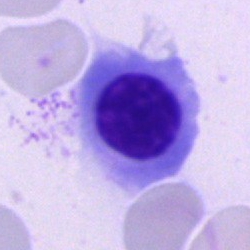 Q: What is shown here?
A: Nucleated red blood cell.